Bone marrow aspirate smear
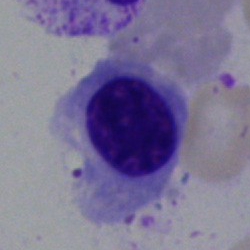 A normoblast.